Peripheral blood smear. Single-cell crop. 400×400:
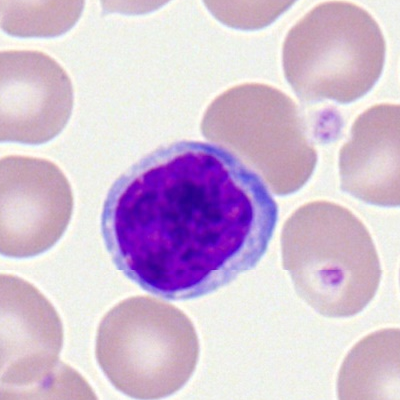The classification is lymphocyte.